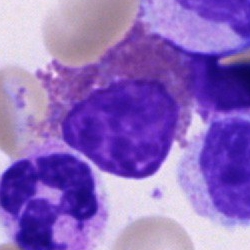 The cell shown is an eosinophil.